Bone marrow smear — 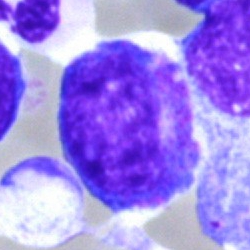 Q: What is shown here?
A: A progranulocyte.